Bone marrow aspirate smear: 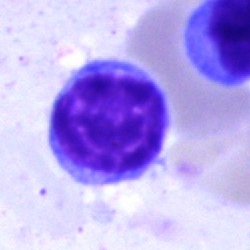
Morphology → lymphocyte.